Bone marrow smear. 40× oil immersion
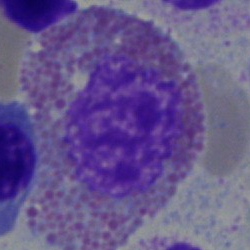

Q: Identify the cell.
A: It is an eosinophil.